Bone marrow smear.
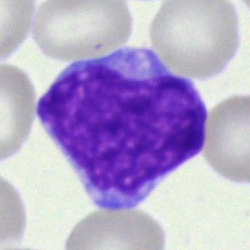
Specimen: bone marrow smear.
Morphological class: blast.